May-Grünwald-Giemsa stain · 250 by 250 pixels · bone marrow aspirate smear:
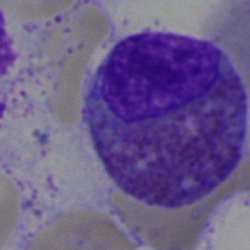
{"cell_type": "eosinophil"}